Bone marrow smear — 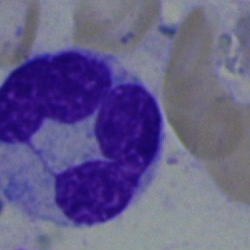
The cell shown is a monocyte.